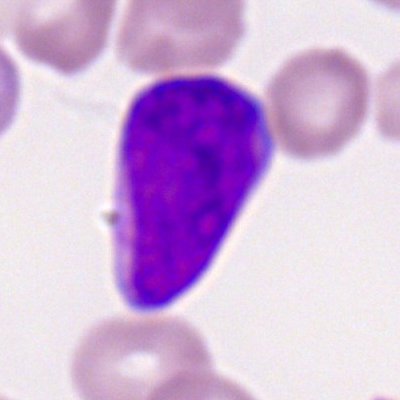
Morphology → myeloid blast.